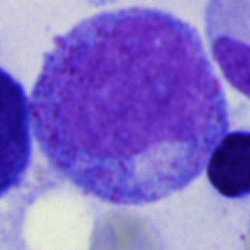{"cell_type": "promyelocyte", "lineage": "myeloid"}